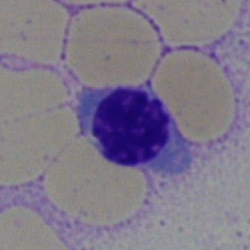
Impression → normoblast.